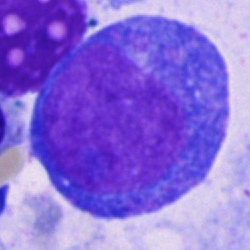 Specimen: bone marrow smear.
Cell: promyelocyte.